Bone marrow aspirate smear. 250×250 px:
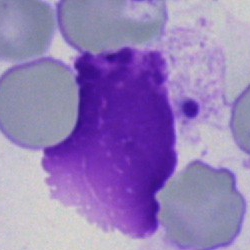

Cell at the center identified as an artefact.